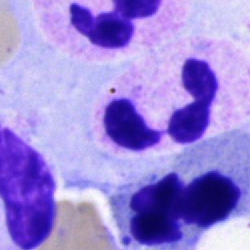
Single-cell crop from a bone marrow smear: segmented neutrophil.